Bone marrow smear.
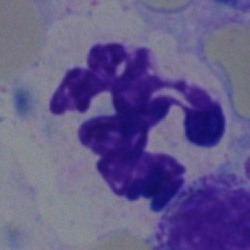The morphological class is neutrophil (segmented).